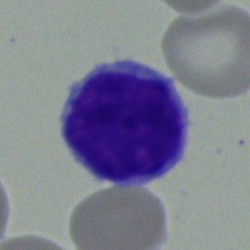Morphology consistent with a lymphocyte.